Bone marrow smear. Single-cell crop. Brightfield microscopy, 40× oil immersion:
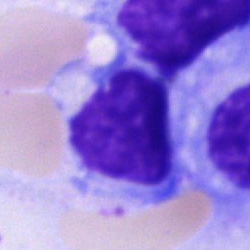 Unidentifiable cell.